Single-cell crop. Bone marrow smear. Brightfield, 40× oil-immersion objective — 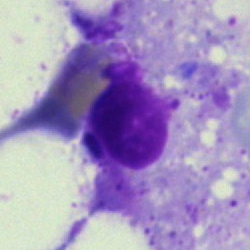Specimen: bone marrow smear.
Morphological class: artefact.